Peripheral blood smear: 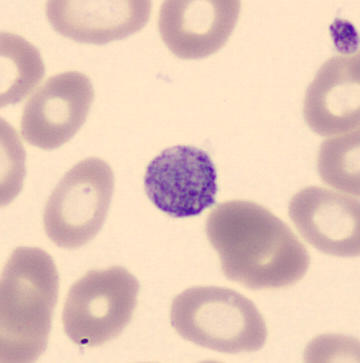

Morphology — thrombocyte.